Bone marrow aspirate smear
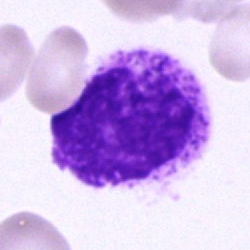
Showing a progranulocyte.